Bone marrow aspirate smear: 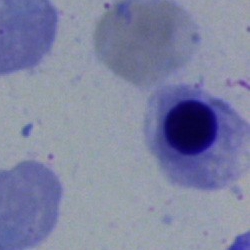

Impression → normoblast.